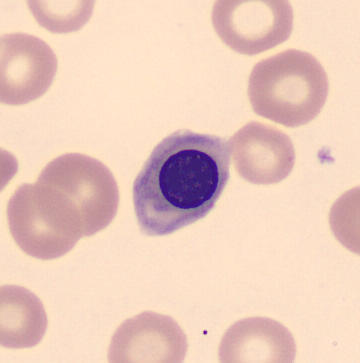Preparation: Cell of interest centered in the field · peripheral blood film · CellaVision DM96 digital cell image.

Cell = normoblast.